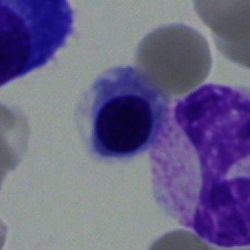 Q: Which cell type is shown here?
A: A nucleated red cell.